Bone marrow smear. 250 by 250 pixels. Brightfield, 40× oil-immersion objective
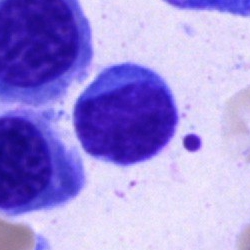Specimen: bone marrow smear.
Cell type: lymphocyte.
Lineage: lymphoid.